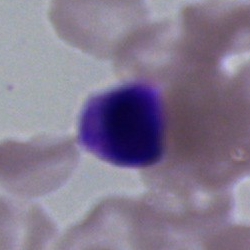 This is an unidentifiable cell.